Field centered on one cell · bone marrow aspirate smear — 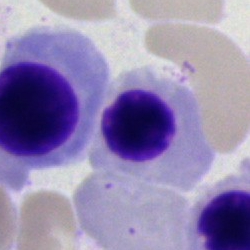
Q: What is the morphological classification of this cell?
A: This is a nucleated red blood cell.